Bone marrow smear · 250×250 · brightfield, 40× oil-immersion objective:
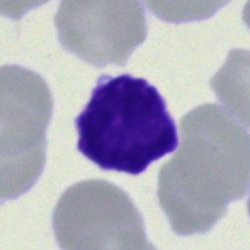 Specimen: bone marrow aspirate smear.
Cell type: lymphocyte.